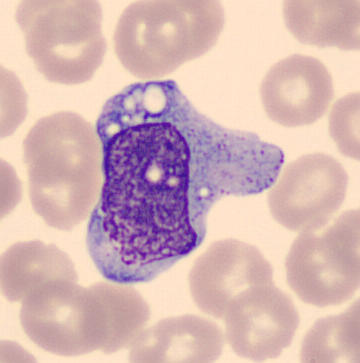Preparation: MGG-stained · peripheral blood smear · cell of interest centered in the field.

This is a monocyte.